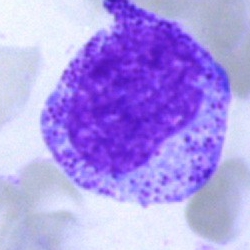 Morphology — progranulocyte.